Cell of interest centered in the field. Bone marrow aspirate smear — 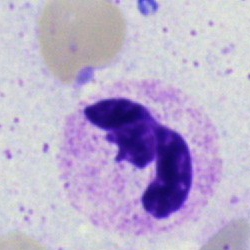

Q: Identify the cell.
A: A segmented neutrophil.